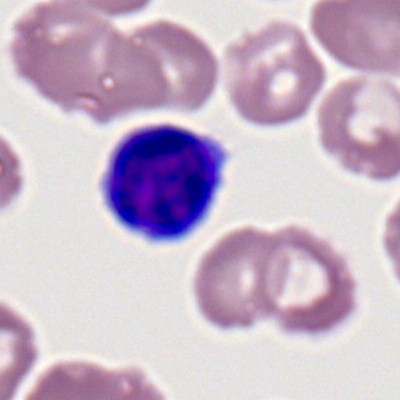
Q: What is the morphological classification of this cell?
A: Typical lymphocyte.